Bone marrow smear. 250 by 250 pixels: 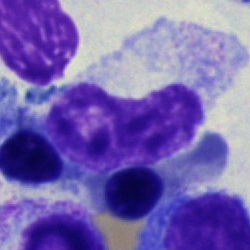
This is a nucleated red cell.